Bone marrow smear · MGG-stained.
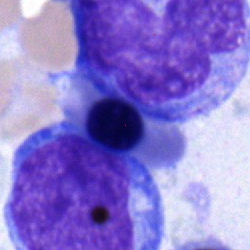
A nucleated red blood cell.